Bone marrow aspirate smear.
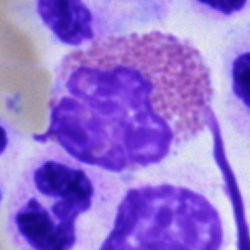
Cell: eosinophil.